Single-cell crop · bone marrow aspirate smear — 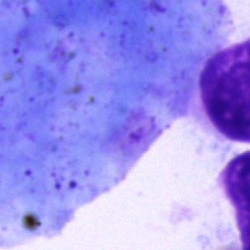
{"cell_type": "artefact"}